Cell of interest centered in the field · bone marrow aspirate smear.
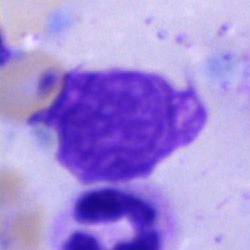

Showing an artefact.